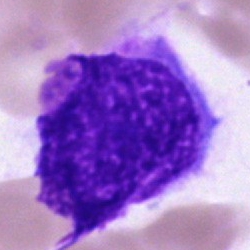

Cell type = artifact.